250×250 px · bone marrow aspirate smear — 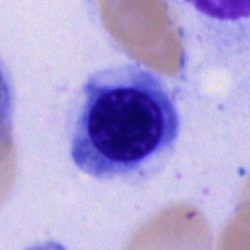Cell = nucleated red cell.